250×250 px · bone marrow aspirate smear — 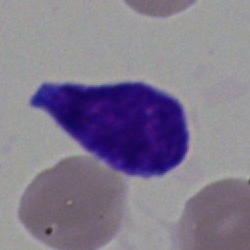This is a blast.